May-Grünwald-Giemsa stain; bone marrow smear — 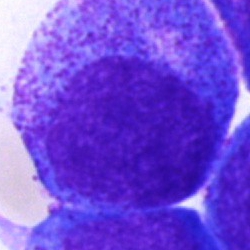

Q: What is the morphological classification of this cell?
A: Promyelocyte.